Single-cell crop · peripheral blood film — 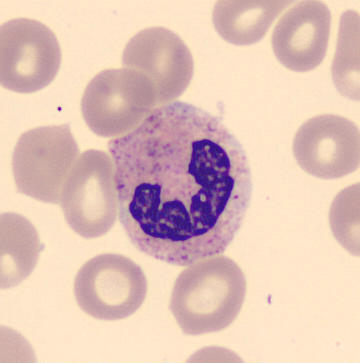A polymorphonuclear neutrophil.